Bone marrow aspirate smear: 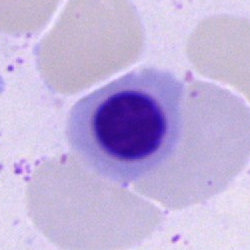

Q: What is shown here?
A: This is an erythroblast.